Bone marrow aspirate smear: 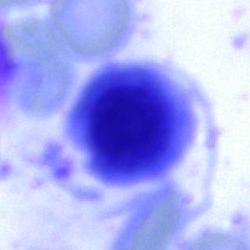

{"cell_type": "unidentifiable cell"}